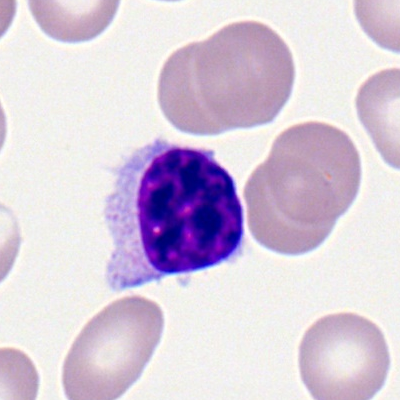The cell type is typical lymphocyte.